Single-cell crop · bone marrow smear · Pappenheim-stained:
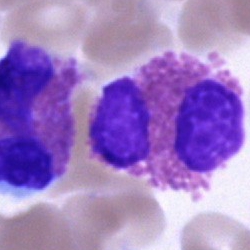 Eosinophil.